May-Grünwald-Giemsa/Pappenheim stain. Image size 250×250. Bone marrow smear.
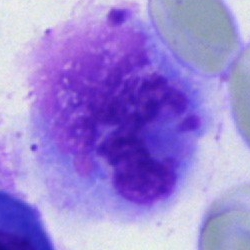Q: What is shown here?
A: This is an artefact.